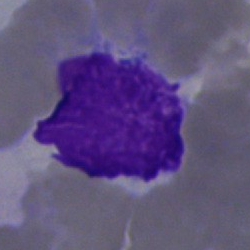 Classification — artifact.